Field centered on one cell; bone marrow aspirate smear.
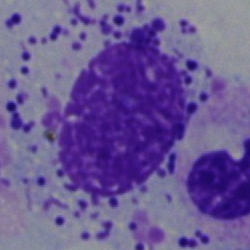
An other cell.